Bone marrow smear. 40× objective, oil immersion. Cell of interest centered in the field:
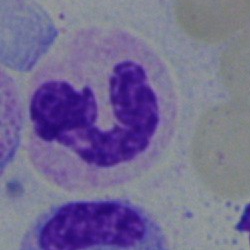

Q: What cell is this?
A: Segmented neutrophil.